Bone marrow aspirate smear · cropped around one cell.
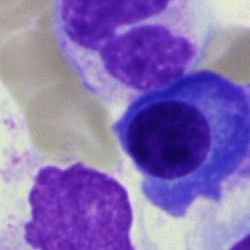

Plasma cell.